Bone marrow smear
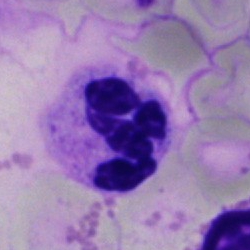The cell shown is a neutrophil (segmented).